Bone marrow aspirate smear
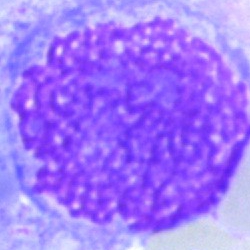Q: What is shown here?
A: It is an artifact.